Bone marrow smear.
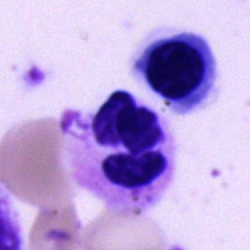Cell — segmented neutrophil.